Bone marrow smear. May-Grünwald-Giemsa stain
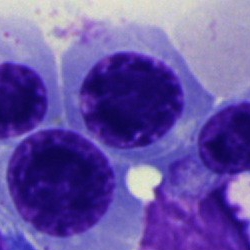 A nucleated red blood cell.